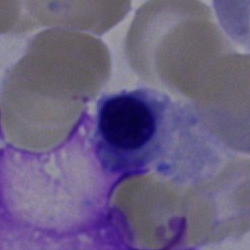 This is an erythroblast.